Bone marrow smear. 250×250 px
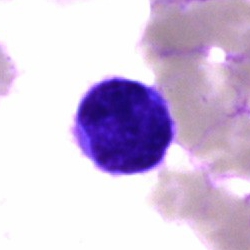

Impression — lymphocyte.